Peripheral blood film:
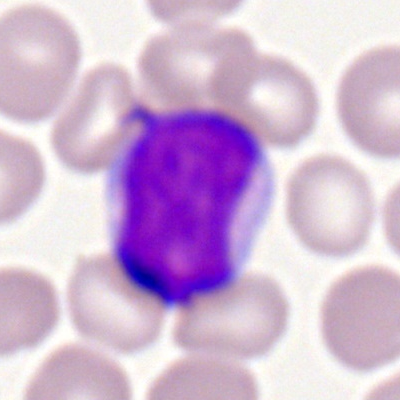
Cell type = myeloid blast.